Bone marrow aspirate smear · 250 by 250 pixels · field centered on one cell — 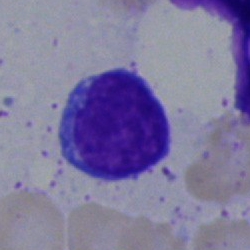The classification is lymphocyte.